Bone marrow smear: 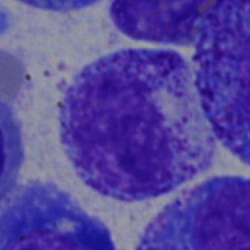
The morphological class is myelocyte.